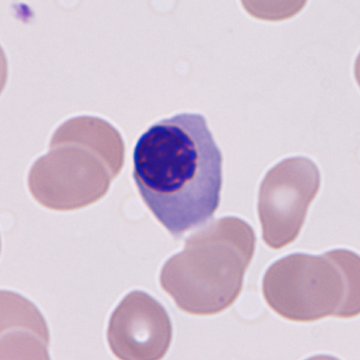

Showing a nucleated red blood cell.